250×250 · bone marrow aspirate smear.
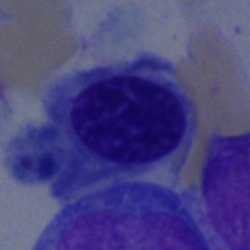 Q: What cell is this?
A: A nucleated red blood cell.